Bone marrow smear: 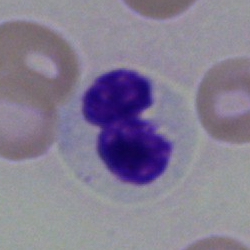

The cell shown is a neutrophil (segmented).